Bone marrow smear — 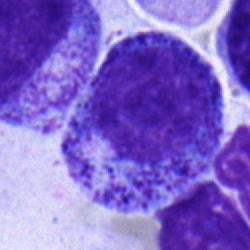Morphology consistent with a promyelocyte.